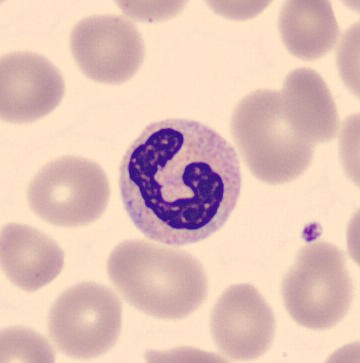

The cell is neutrophil (band).